Bone marrow aspirate smear:
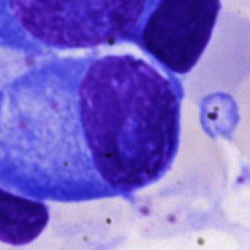Showing a plasma cell.